MGG-stained. Peripheral blood film
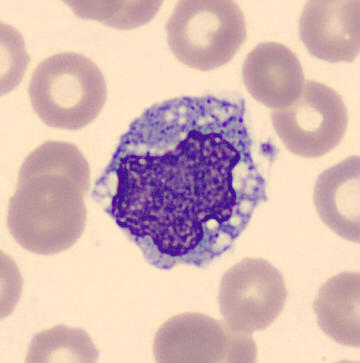Morphology consistent with a monocyte.